Bone marrow aspirate smear
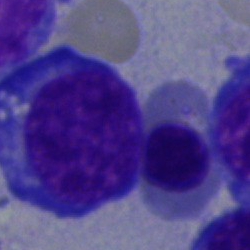
Q: Identify the cell.
A: This is a proerythroblast.